Bone marrow smear: 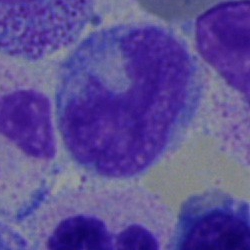

Specimen: bone marrow smear.
Cell type: monocyte.
Lineage: myeloid.